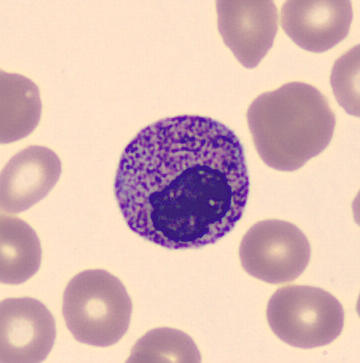Showing a metamyelocyte.
Acquisition: Peripheral blood smear.